Brightfield microscopy, 40× oil immersion. Bone marrow aspirate smear.
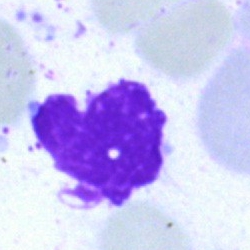 Morphological class = artefact.